Bone marrow aspirate smear
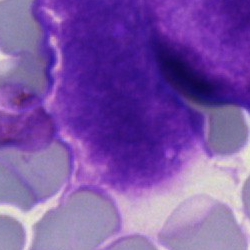The morphological class is artefact.